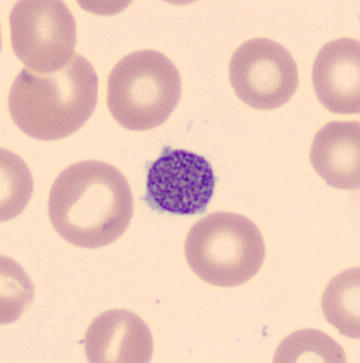Specimen: peripheral blood smear.
Cell type: platelet.